Peripheral blood smear: 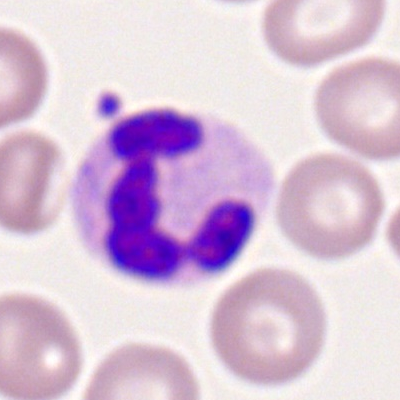The cell type is segmented neutrophil.